Peripheral blood smear: 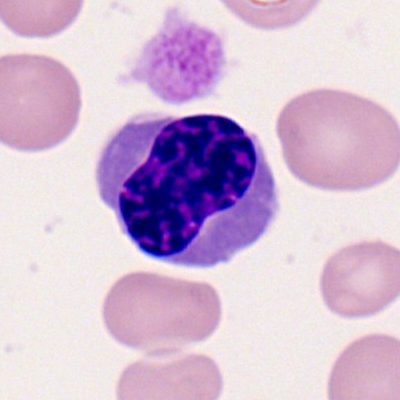

{"cell_type": "nucleated red cell", "lineage": "erythroid"}